Brightfield microscopy, 40× oil immersion · bone marrow aspirate smear.
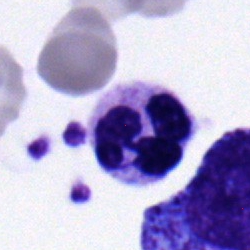 Neutrophil (segmented).